Bone marrow smear:
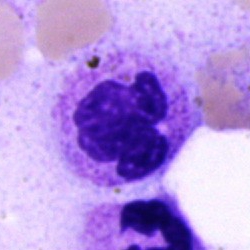 Q: Identify the cell.
A: It is a neutrophil (segmented).